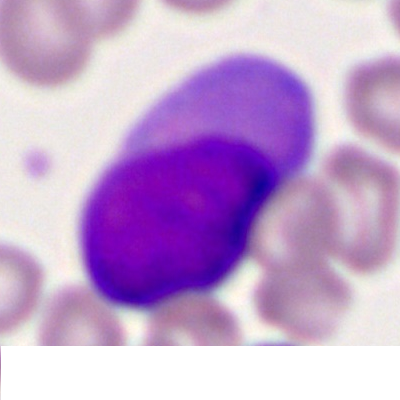Morphological class: myeloblast.